Bone marrow aspirate smear: 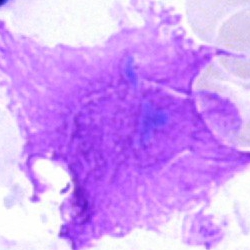

Specimen: bone marrow smear.
Morphological class: artifact.